Bone marrow smear — 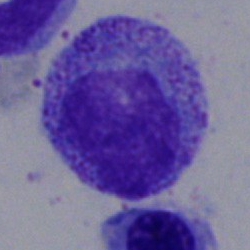 Cell = progranulocyte.